Bone marrow smear. MGG-stained: 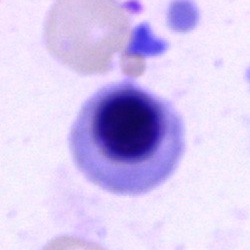 Impression → normoblast.